Bone marrow aspirate smear
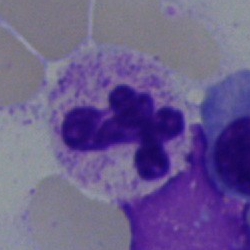
Cell type: segmented neutrophil.